Romanowsky stain. Cell of interest centered in the field. Peripheral blood film.
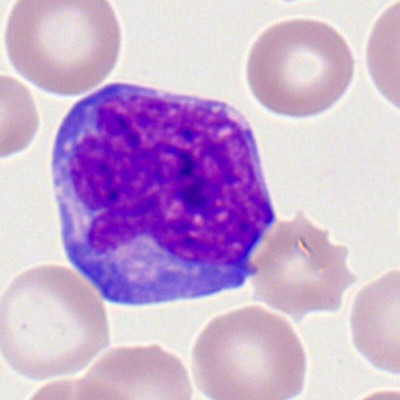
Specimen: peripheral blood smear.
Cell: myeloblast.
Lineage: myeloid.